Bone marrow aspirate smear:
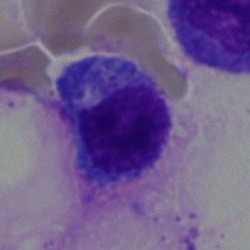 The classification is lymphocyte.